Cropped around one cell. Bone marrow smear. MGG-stained — 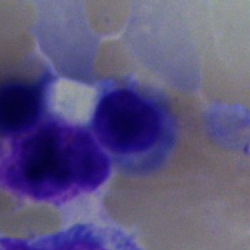Specimen: bone marrow smear.
Cell: nucleated red cell.
Lineage: erythroid.